Bone marrow aspirate smear. Image size 250×250 — 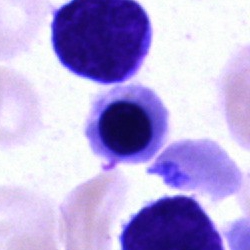Q: What is shown here?
A: Nucleated red cell.